Field centered on one cell. Bone marrow aspirate smear. MGG-stained
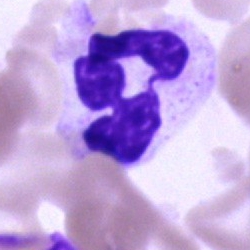
Impression — segmented neutrophil.